Cell of interest centered in the field. Bone marrow aspirate smear: 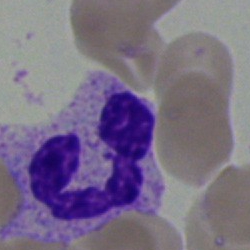 {"cell_type": "polymorphonuclear neutrophil"}